Bone marrow aspirate smear · 40× oil immersion · cell of interest centered in the field:
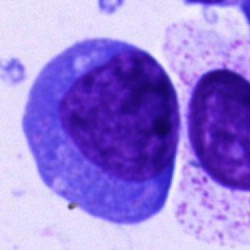
Q: What type of cell is this?
A: A blast cell.